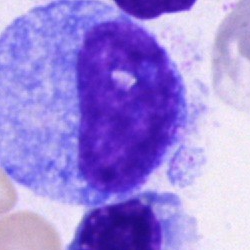
Morphology — promyelocyte.